Bone marrow smear.
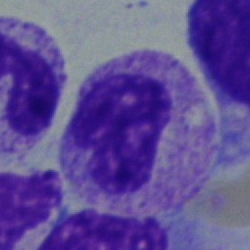 Q: Identify the cell.
A: This is a neutrophil (band).